MGG-stained; bone marrow aspirate smear.
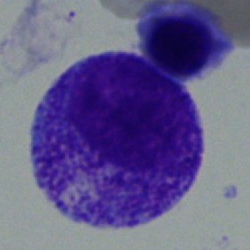

Morphology — myelocyte.